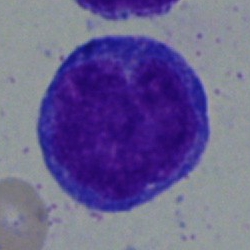The classification is blast cell.